Peripheral blood smear. CellaVision DM96 digital cell image — 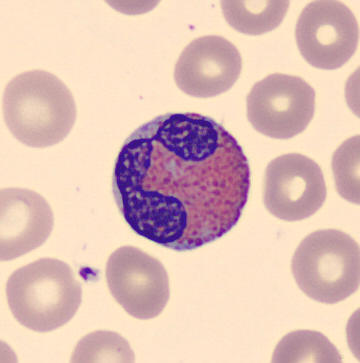

Morphology — eosinophil.